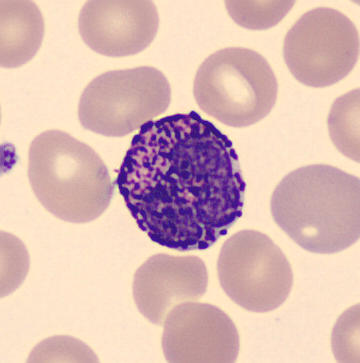

Classification — basophil.